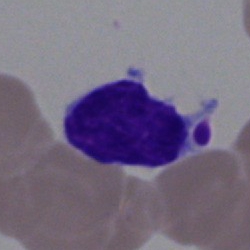
Q: Identify the cell.
A: This is a lymphocyte.